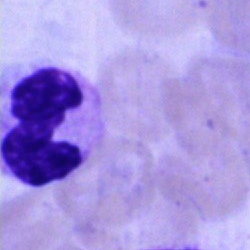

Specimen: bone marrow smear.
Cell: segmented neutrophil.
Lineage: myeloid.